Cell of interest centered in the field · bone marrow smear
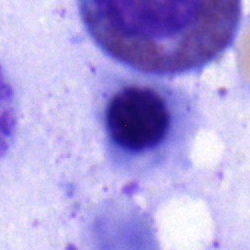Q: What type of cell is this?
A: This is a nucleated red blood cell.